Bone marrow aspirate smear:
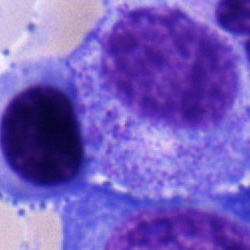 Specimen: bone marrow smear.
Morphological class: promyelocyte.
Lineage: myeloid.